May-Grünwald-Giemsa/Pappenheim stain. Field centered on one cell. Bone marrow aspirate smear.
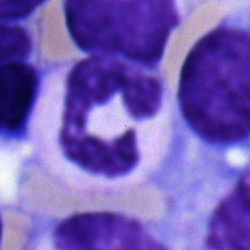Specimen: bone marrow aspirate smear.
Morphological class: polymorphonuclear neutrophil.
Lineage: myeloid.